Bone marrow smear. May-Grünwald-Giemsa stain — 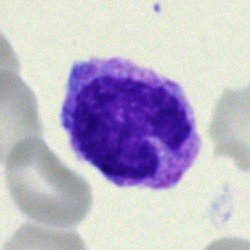
A neutrophil (band).